Bone marrow aspirate smear
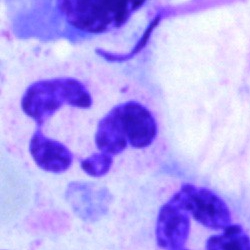

Q: Identify the cell.
A: It is a neutrophil (segmented).